Peripheral blood film:
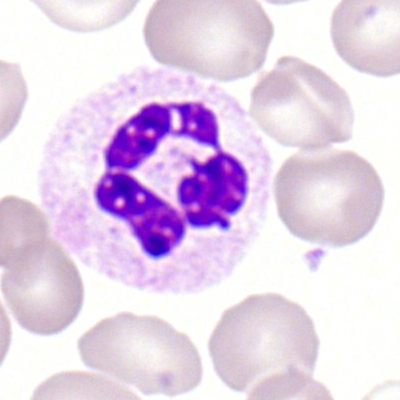Showing a neutrophil (segmented).